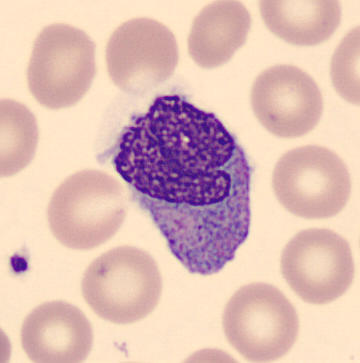

Morphology consistent with a monocyte.